Bone marrow smear
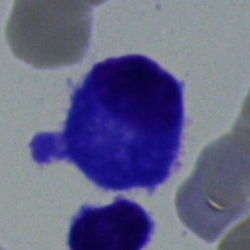
Plasma cell.